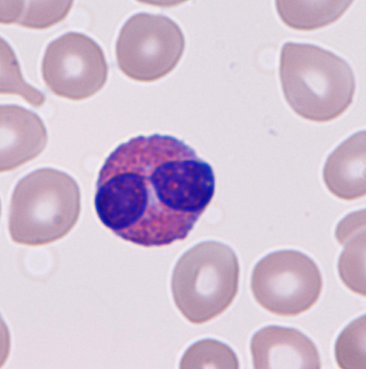Specimen: peripheral blood film.
Cell type: eosinophilic granulocyte.